Bone marrow smear
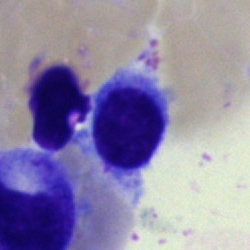

Morphological class — lymphocyte.